Bone marrow aspirate smear; 250×250: 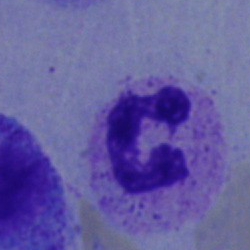
Morphological class: polymorphonuclear neutrophil.